Bone marrow aspirate smear
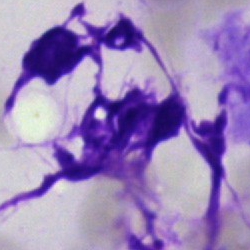 Morphological class — artefact.